Bone marrow aspirate smear. 40× objective, oil immersion.
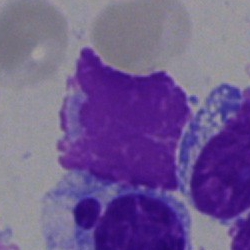

Q: What is shown here?
A: This is an artifact.